Bone marrow smear: 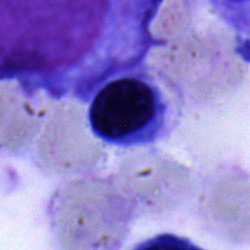
Morphology consistent with an erythroblast.